250×250. Bone marrow aspirate smear. Field centered on one cell
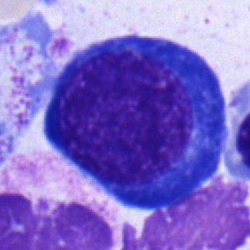Q: What type of cell is this?
A: A pronormoblast.